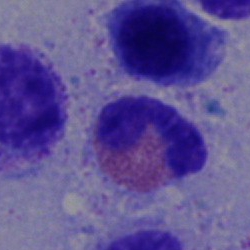

An eosinophilic granulocyte.